250×250 px. Cropped around one cell. Bone marrow smear
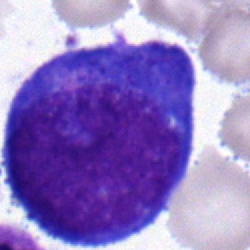
Promyelocyte.